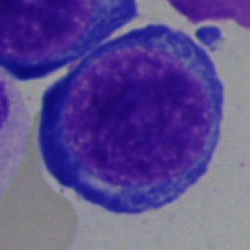Classification: nucleated red cell.